Bone marrow aspirate smear:
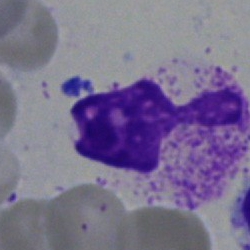
{"cell_type": "artefact"}